Peripheral blood film · Romanowsky-stained: 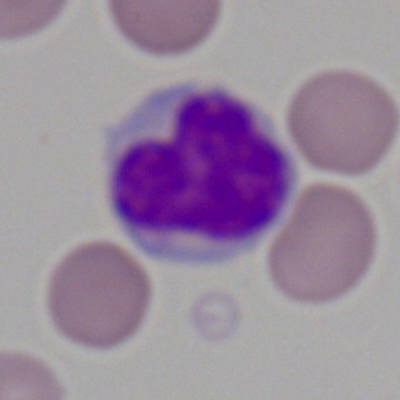 Morphology consistent with a lymphocyte.